40× objective, oil immersion; bone marrow aspirate smear; MGG-stained — 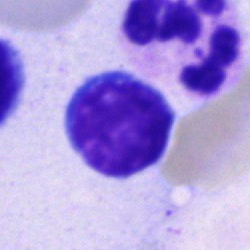A lymphocyte.